Bone marrow aspirate smear.
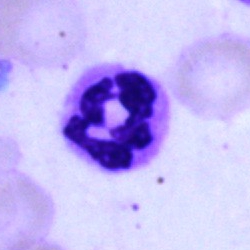

Classification: segmented neutrophil.